Bone marrow aspirate smear — 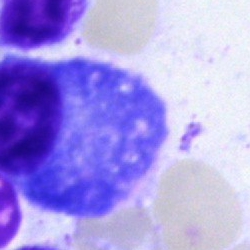

{"cell_type": "plasma cell"}